Bone marrow smear. 40× objective, oil immersion.
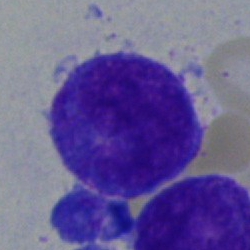 Morphology consistent with a blast cell.